Bone marrow aspirate smear · 250×250
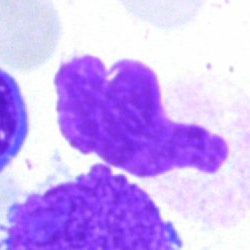 An artefact.